Peripheral blood smear
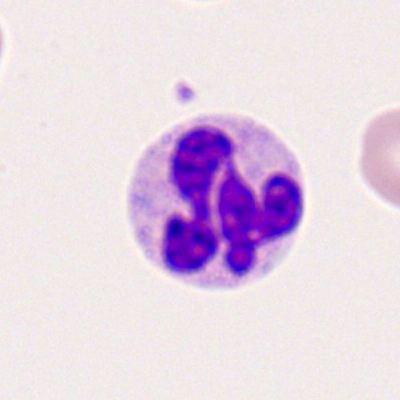

{"cell_type": "polymorphonuclear neutrophil", "lineage": "myeloid"}